Bone marrow smear:
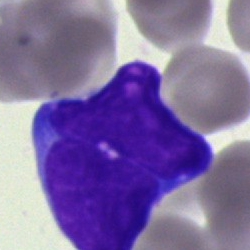

This is a blast.